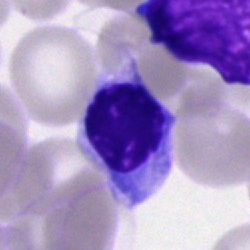A nucleated red blood cell on a bone marrow smear.